Bone marrow aspirate smear:
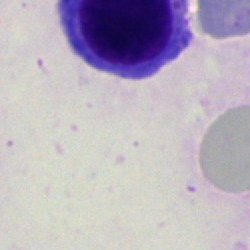 Q: What is shown here?
A: It is an artifact.